Bone marrow aspirate smear; May-Grünwald-Giemsa stain; cropped around one cell — 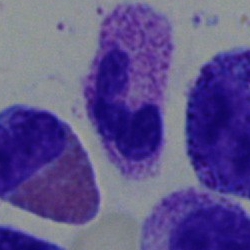Specimen: bone marrow smear.
Classification: polymorphonuclear neutrophil.
Lineage: myeloid.